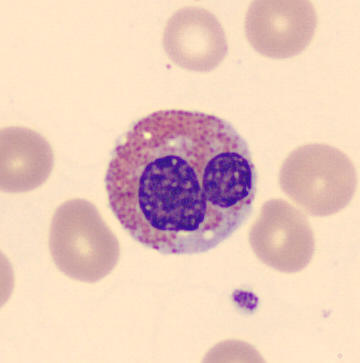

Impression — eosinophilic granulocyte.